Peripheral blood film. Cropped around one cell
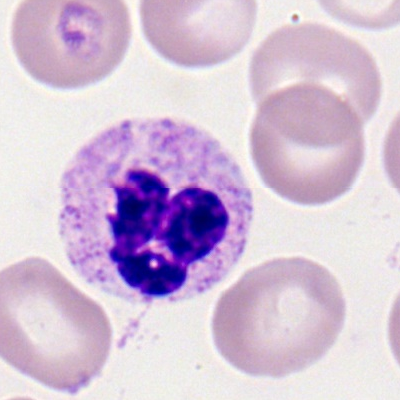
Cell: neutrophil (segmented).